MGG stain · peripheral blood film · imaged on a CellaVision DM96 analyser.
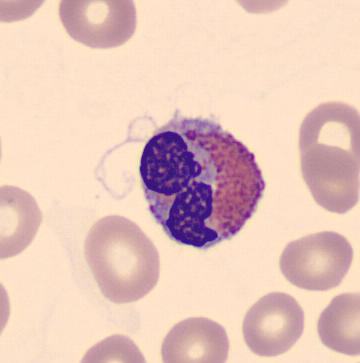 Morphology — eosinophilic granulocyte.